Bone marrow aspirate smear: 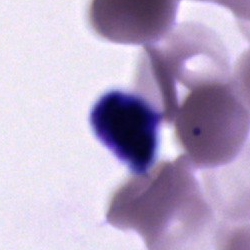 Cell: unidentifiable cell.